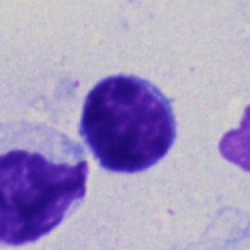

Q: What type of cell is this?
A: This is a lymphocyte.